Brightfield, 40× oil-immersion objective; bone marrow smear
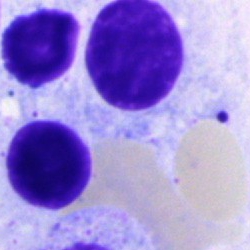
This is an artifact.